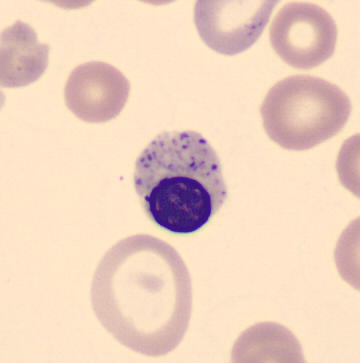

Image: Peripheral blood film; 360 by 363 pixels.
Morphological class: nucleated red blood cell.